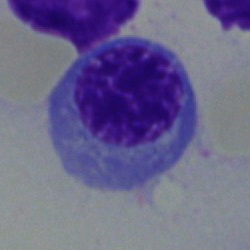 {"cell_type": "nucleated red cell"}